Bone marrow smear · single-cell crop:
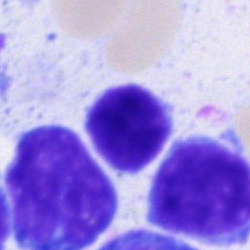 Morphology consistent with a lymphocyte.